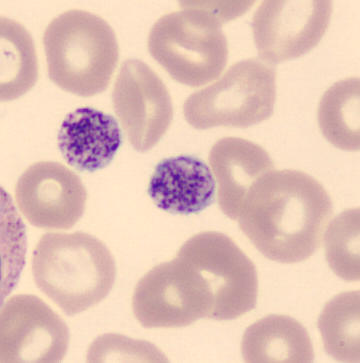

Image: CellaVision DM96 · peripheral blood film. This is a platelet (thrombocyte).